Bone marrow smear
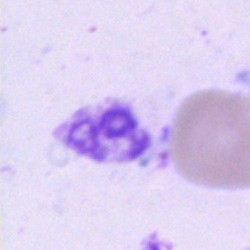
The cell is artefact.